May-Grünwald-Giemsa stain · 40× objective, oil immersion · bone marrow smear
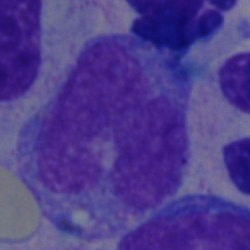
Specimen: bone marrow aspirate smear.
Morphological class: monocyte.